Single-cell crop. Bone marrow smear.
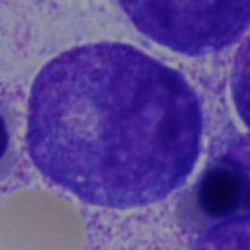

The classification is progranulocyte.